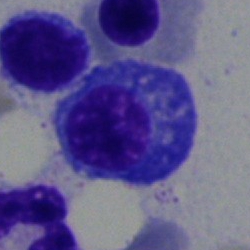
{"cell_type": "plasmacyte"}